Single-cell crop; bone marrow aspirate smear:
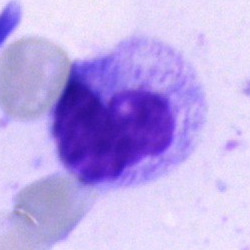 Specimen: bone marrow smear.
Cell type: polymorphonuclear neutrophil.
Lineage: myeloid.